250×250 · bone marrow smear
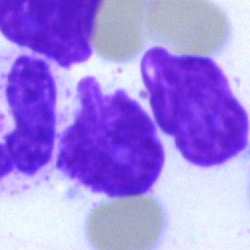 Cell type: artefact.